Cropped around one cell. Bone marrow smear
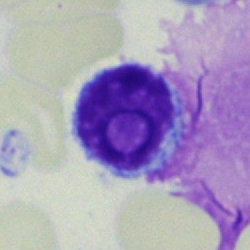 Specimen: bone marrow smear.
Morphological class: lymphocyte.
Lineage: lymphoid.